Image size 250×250; bone marrow aspirate smear
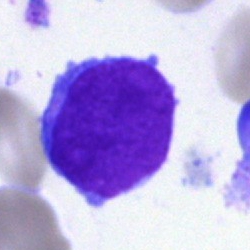
Specimen: bone marrow smear.
Classification: blast.